Bone marrow aspirate smear: 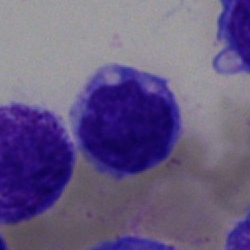
Cell at the center identified as a blast.